Bone marrow aspirate smear. Pappenheim-stained.
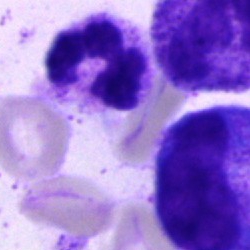 The classification is segmented neutrophil.